Bone marrow aspirate smear:
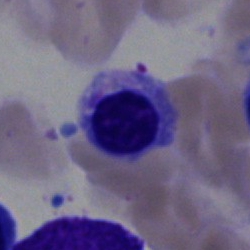
The classification is nucleated red blood cell.